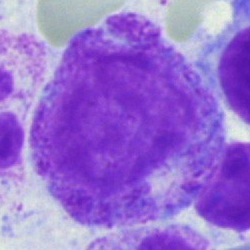

Q: What type of cell is this?
A: This is a metamyelocyte.